400 by 400 pixels · peripheral blood smear
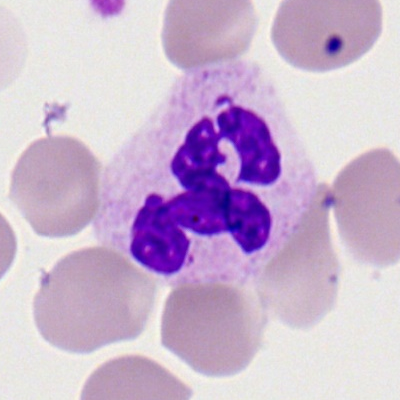The cell shown is a neutrophil (segmented).